250×250 px. Bone marrow aspirate smear — 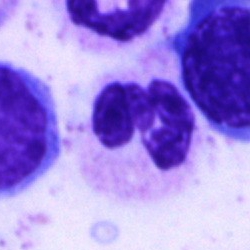 Morphology consistent with a segmented neutrophil.